Single-cell crop · 250×250 px · bone marrow smear
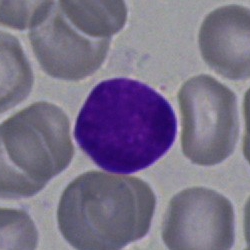 Morphology — lymphocyte.